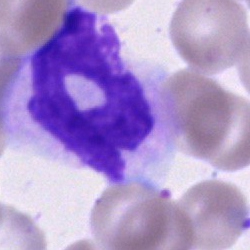

Specimen: bone marrow smear.
Classification: artifact.